Bone marrow aspirate smear · 250 by 250 pixels:
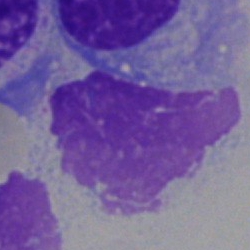 Classification = artefact.